Bone marrow aspirate smear: 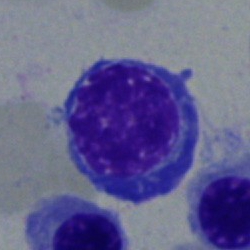

A normoblast.